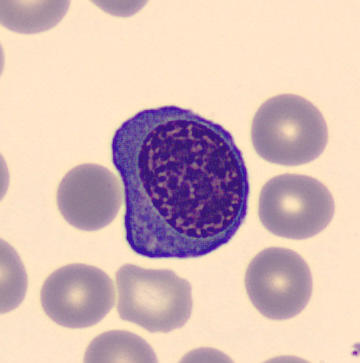 Peripheral blood smear showing a nucleated red blood cell.